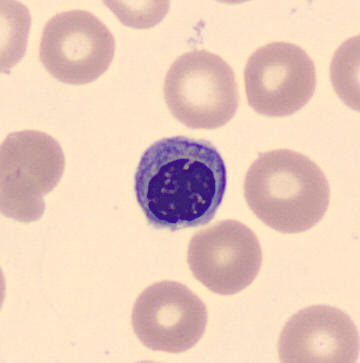{"cell_type": "nucleated red cell", "lineage": "erythroid"}